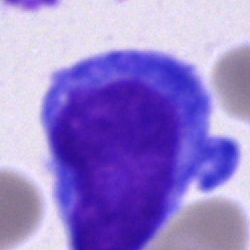Morphological class: blast.